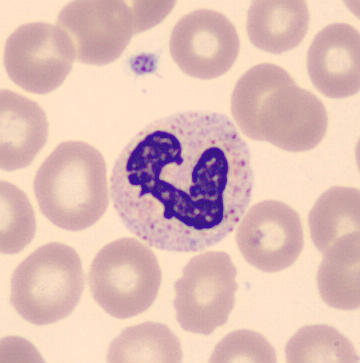Q: Identify the cell.
A: This is a segmented neutrophil. Preparation: Peripheral blood smear.